Bone marrow aspirate smear · 40× oil immersion.
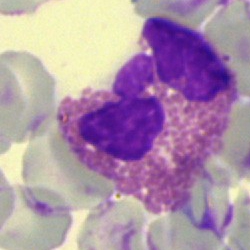
The cell shown is an eosinophilic granulocyte.